Bone marrow aspirate smear — 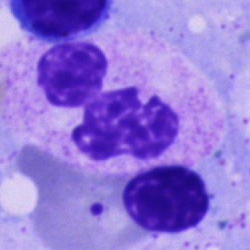 Q: Which cell type is shown here?
A: This is a neutrophil (segmented).